Bone marrow aspirate smear — 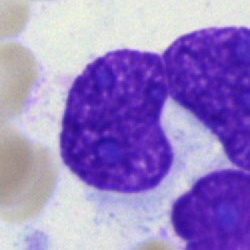

Cell at the center identified as an artifact.